250 by 250 pixels · bone marrow smear.
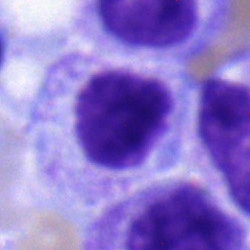 Specimen: bone marrow aspirate smear.
Morphological class: myelocyte.
Lineage: myeloid.